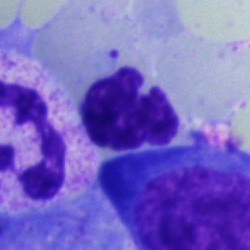Specimen: bone marrow aspirate smear.
Cell: polymorphonuclear neutrophil.